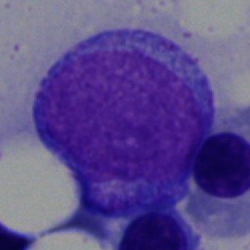

Cell = progranulocyte.